Bone marrow smear.
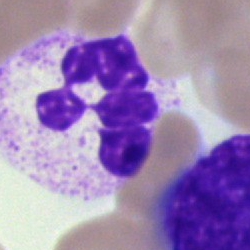
Impression — neutrophil (segmented).